Bone marrow aspirate smear: 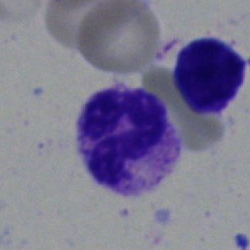

Cell at the center identified as a segmented neutrophil.